May-Grünwald-Giemsa/Pappenheim stain. Bone marrow aspirate smear. Cell of interest centered in the field — 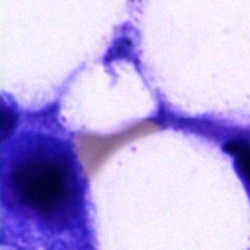 Q: What is shown here?
A: An artefact.